Bone marrow aspirate smear: 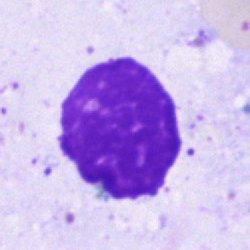
An artifact.